Bone marrow smear
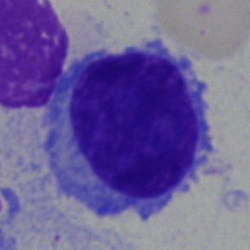Cell: plasmacyte.